Bone marrow aspirate smear: 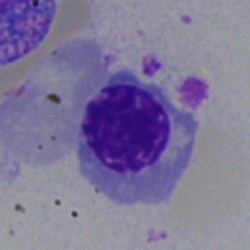
Nucleated red blood cell.